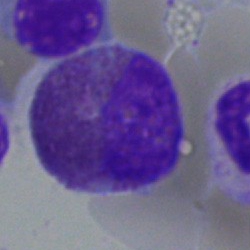 Q: What cell is this?
A: An eosinophil.